Peripheral blood smear: 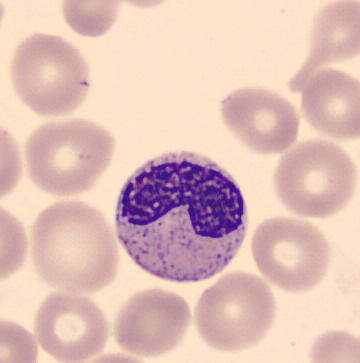
Classification: band-form neutrophil.